Bone marrow smear; brightfield microscopy, 40× oil immersion.
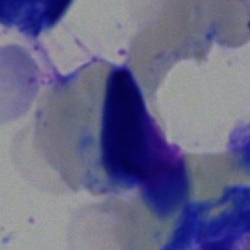

Specimen: bone marrow aspirate smear.
Classification: artefact.